Cell of interest centered in the field; bone marrow aspirate smear — 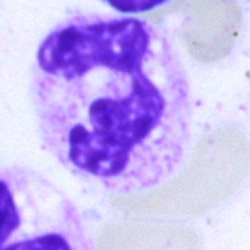Q: What cell is this?
A: A neutrophil (segmented).